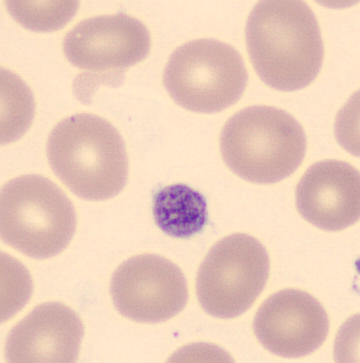 Peripheral blood smear.
{"cell_type": "thrombocyte"}